Peripheral blood smear:
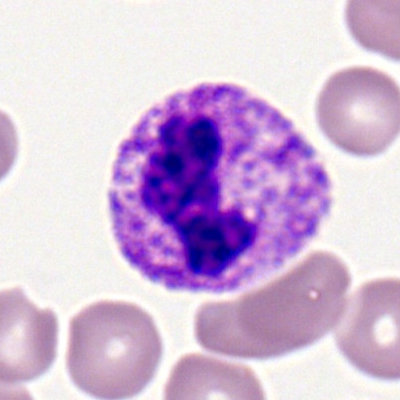 A neutrophil (segmented).